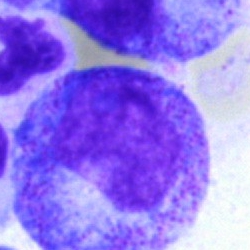 Q: What cell is this?
A: Myelocyte.